Cropped around one cell. Bone marrow aspirate smear.
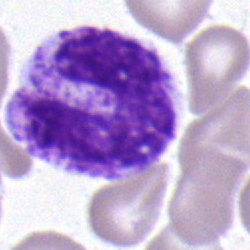
Morphological class — band-form neutrophil.